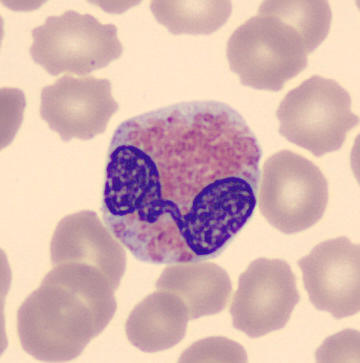 Impression — eosinophil.